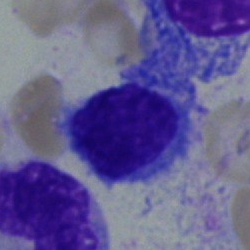 Impression — lymphocyte.